Bone marrow smear — 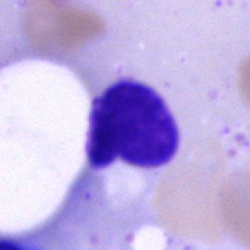
The classification is artifact.